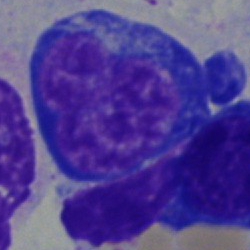
The cell shown is a proerythroblast.